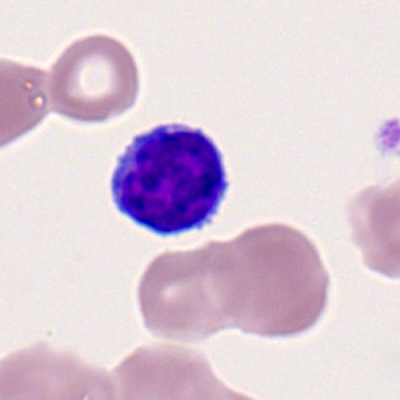 Q: What type of cell is this?
A: This is a lymphocyte.